Bone marrow smear.
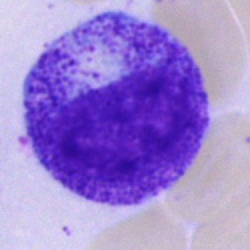
Morphology consistent with a promyelocyte.